Single-cell crop · bone marrow aspirate smear — 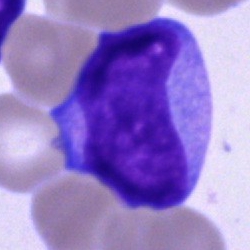Showing a blast cell.